Bone marrow smear.
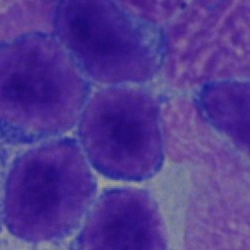
Q: What is the morphological classification of this cell?
A: It is a lymphocyte.